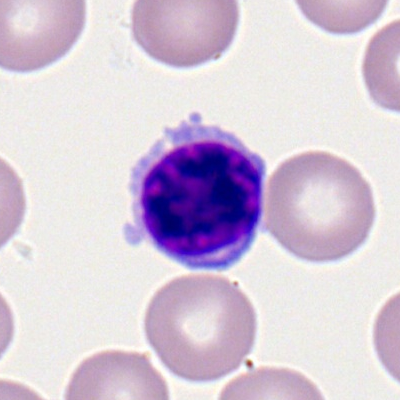
Single-cell crop from a peripheral blood smear: typical lymphocyte.